Bone marrow smear: 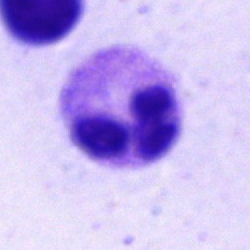 Morphology — neutrophil (segmented).